Bone marrow aspirate smear; 250×250; MGG-stained — 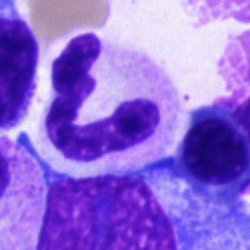Cell type: segmented neutrophil.